Bone marrow smear:
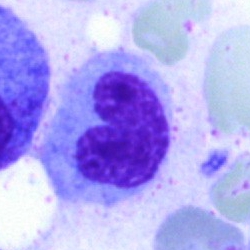 Cell type: metamyelocyte.